400 by 400 pixels. Peripheral blood smear: 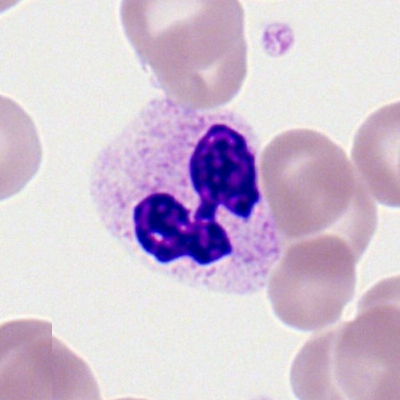 Q: Which cell type is shown here?
A: Segmented neutrophil.